Bone marrow aspirate smear — 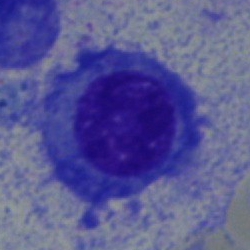

Morphology → plasmacyte.